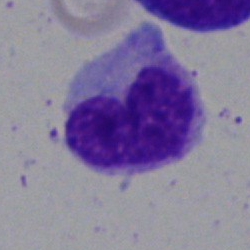
Bone marrow aspirate smear, cell at the center — metamyelocyte.